Peripheral blood film
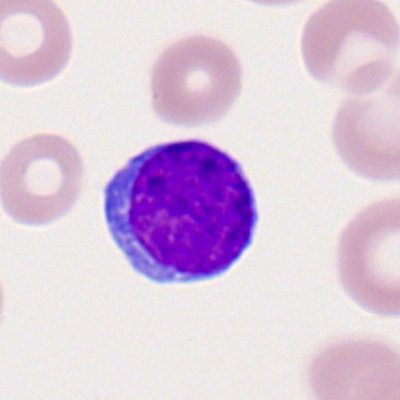
Q: What is the morphological classification of this cell?
A: This is a typical lymphocyte.